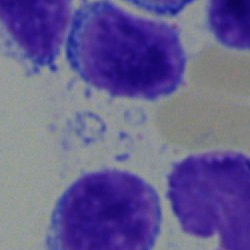 Morphological class = lymphocyte.